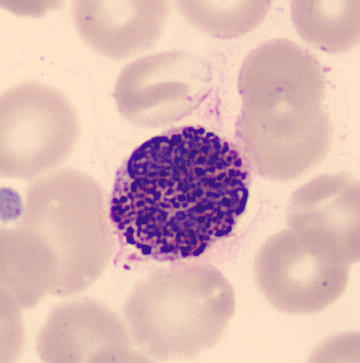Specimen: peripheral blood film.
Cell: basophilic granulocyte.
Lineage: myeloid. Image: Imaged on a CellaVision DM96 analyser.